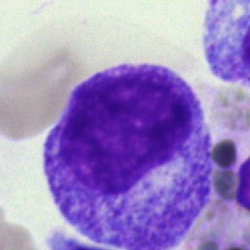
The morphological class is progranulocyte.